Bone marrow aspirate smear · brightfield, 40× oil-immersion objective · field centered on one cell: 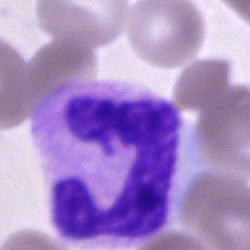Morphological class — band-form neutrophil.